Peripheral blood film: 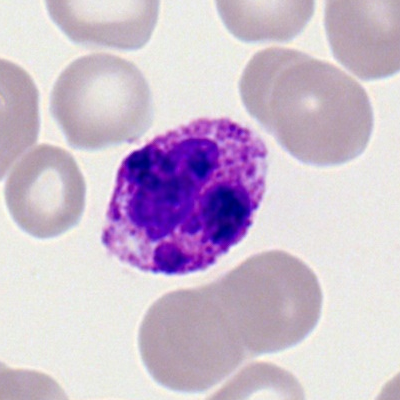 Morphological class = basophilic granulocyte.